Brightfield microscopy, 40× oil immersion. 250 by 250 pixels. Bone marrow smear:
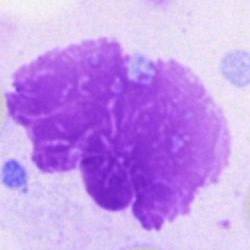

Classification — artefact.